Bone marrow aspirate smear · May-Grünwald-Giemsa/Pappenheim stain — 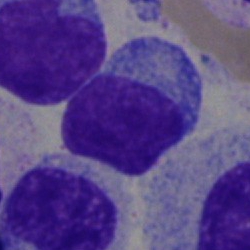
Lymphocyte.